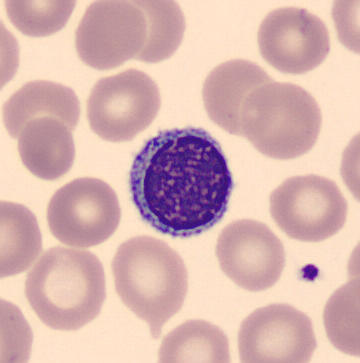Cell = lymphocyte.
Preparation: Peripheral blood smear. Automated cell imaging (CellaVision DM96).